Bone marrow aspirate smear. 250 by 250 pixels. Cell of interest centered in the field
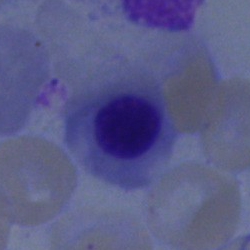

Q: Identify the cell.
A: It is a nucleated red cell.